Bone marrow aspirate smear
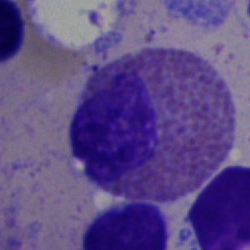
Cell type = eosinophilic granulocyte.